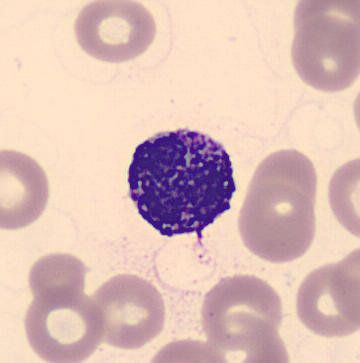

From a peripheral blood smear: a basophil.